Romanowsky-type stain · peripheral blood smear: 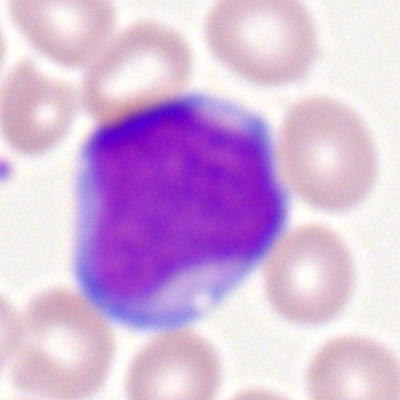Cell type = myeloid blast.